Bone marrow aspirate smear.
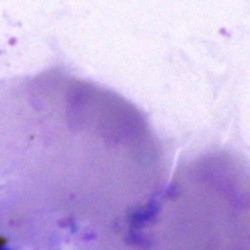 This is an artifact.